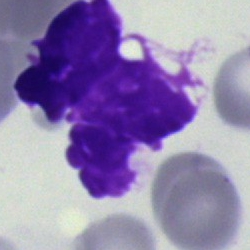Cell — artifact.